Bone marrow smear; field centered on one cell: 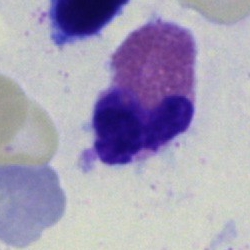 Impression → eosinophilic granulocyte.